Bone marrow aspirate smear: 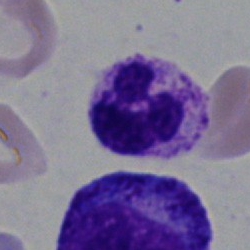

The cell type is segmented neutrophil.